Bone marrow smear; May-Grünwald-Giemsa/Pappenheim stain; field centered on one cell.
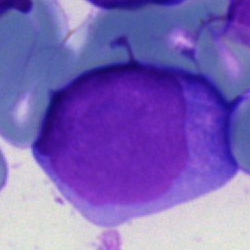This is a blast cell.